Bone marrow aspirate smear — 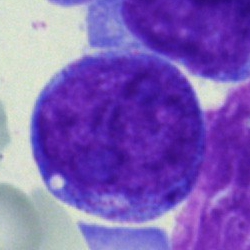 A blast cell.